Bone marrow aspirate smear; field centered on one cell.
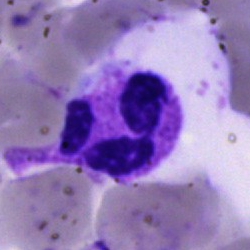

Cell at the center identified as a polymorphonuclear neutrophil.